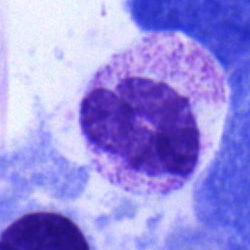

This is a stab cell.